Brightfield, 40× oil-immersion objective. Cell of interest centered in the field. Bone marrow smear: 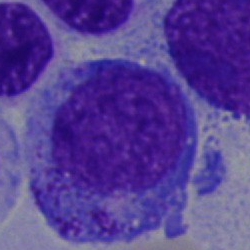

The cell shown is a progranulocyte.